Brightfield, 100× oil-immersion objective; peripheral blood smear
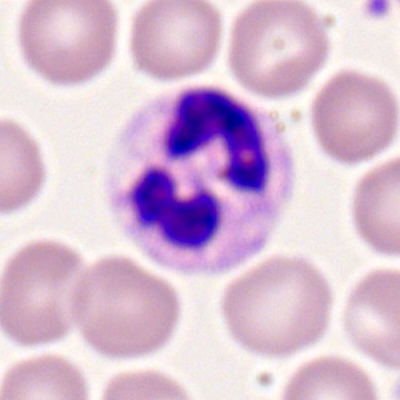Impression → polymorphonuclear neutrophil.